Image size 250×250 · bone marrow smear.
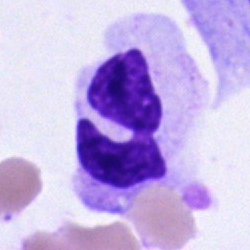

Classification — neutrophil (segmented).